Bone marrow aspirate smear
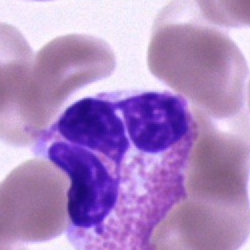

Morphological class: eosinophilic granulocyte.